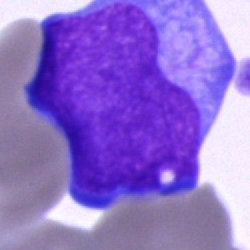Q: Which cell type is shown here?
A: This is a blast.